Bone marrow smear. Brightfield, 40× oil-immersion objective.
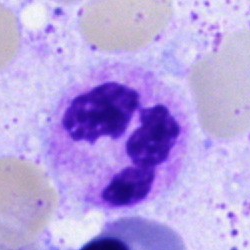

Polymorphonuclear neutrophil.